Bone marrow smear.
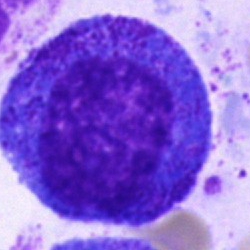
Morphological class: progranulocyte.